MGG-stained. Bone marrow smear. 40× oil immersion:
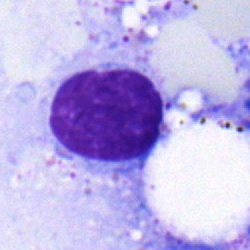 Morphology consistent with a lymphocyte.